Bone marrow aspirate smear.
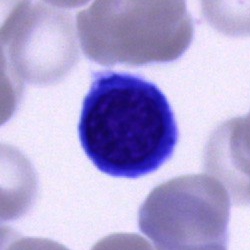 Showing a lymphocyte.